Bone marrow smear
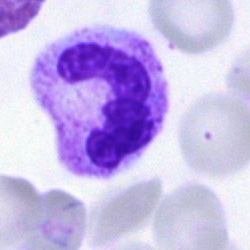Classification — polymorphonuclear neutrophil.